Bone marrow aspirate smear. Pappenheim-stained — 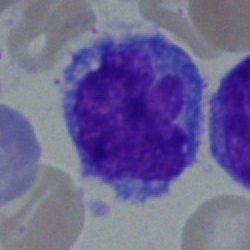 The morphological class is monocyte.